Bone marrow smear
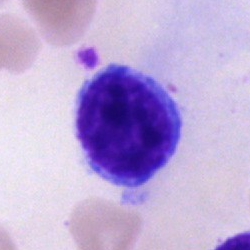

{"cell_type": "lymphocyte"}